Bone marrow aspirate smear — 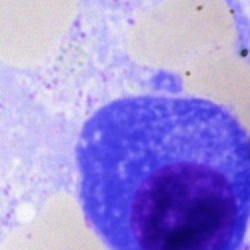Impression — plasmacyte.